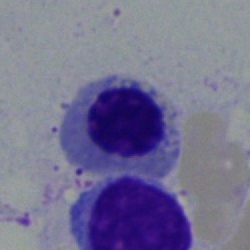 Cell at the center identified as a normoblast.